40× oil immersion; bone marrow smear: 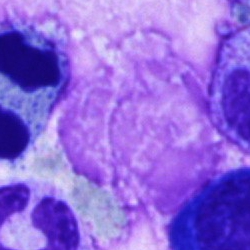 The cell shown is an artifact.